Image size 250×250 · 40× oil immersion · bone marrow aspirate smear:
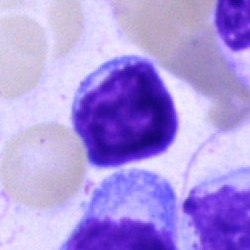

Q: What type of cell is this?
A: This is a lymphocyte.